Bone marrow smear — 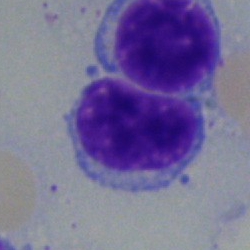
Q: Which cell type is shown here?
A: This is a lymphocyte.